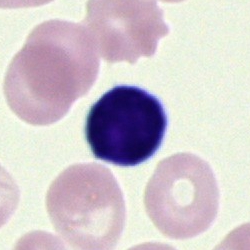 The classification is artefact.